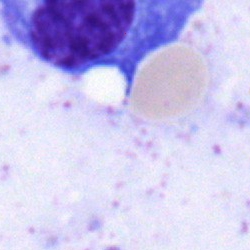 Q: Which cell type is shown here?
A: Plasma cell.